40× objective, oil immersion; MGG-stained; bone marrow smear
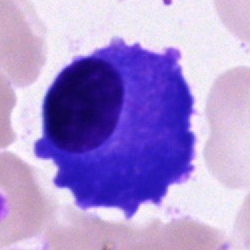Classification = plasma cell.